MGG-stained. Bone marrow smear:
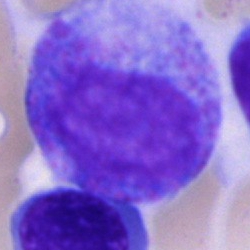

Promyelocyte.